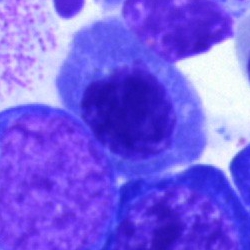Classification — nucleated red blood cell.